Bone marrow aspirate smear: 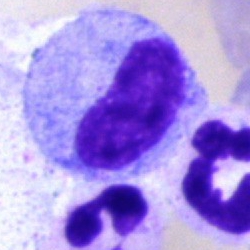
Neutrophil (band).